Bone marrow smear — 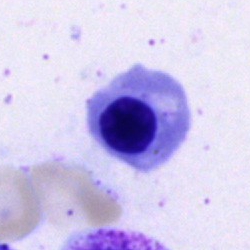 Cell: nucleated red blood cell.